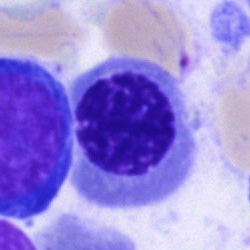
This is an erythroblast.